Bone marrow smear
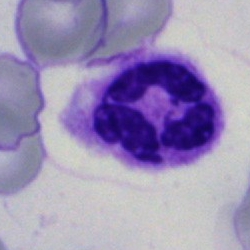 Specimen: bone marrow smear.
Cell type: segmented neutrophil.